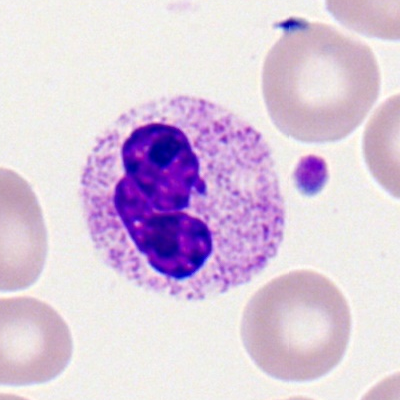The cell shown is a polymorphonuclear neutrophil.